Field centered on one cell. Brightfield, 40× oil-immersion objective. Bone marrow aspirate smear:
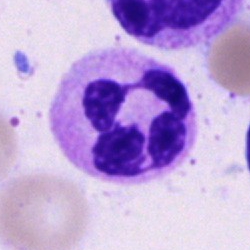 Q: What cell is this?
A: It is a segmented neutrophil.